Peripheral blood smear:
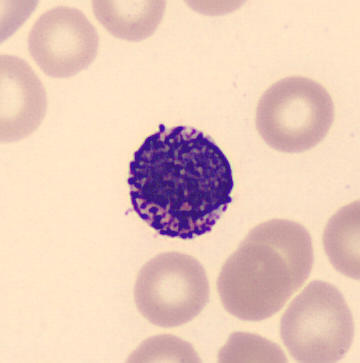A basophilic granulocyte.